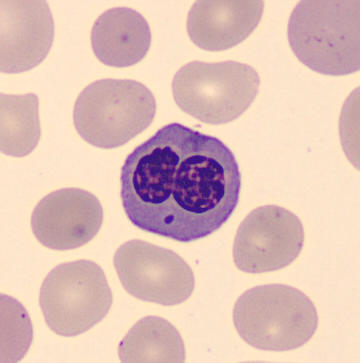The cell is nucleated red cell. Image: CellaVision DM96. Peripheral blood film.